Brightfield, 40× oil-immersion objective. Bone marrow aspirate smear — 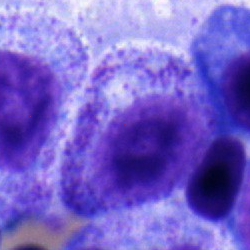The cell shown is a progranulocyte.